Bone marrow smear.
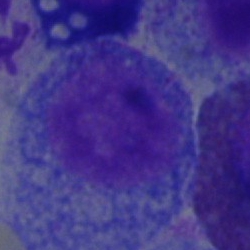 Q: What is the morphological classification of this cell?
A: This is a promyelocyte.